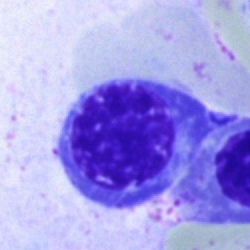Morphological class = erythroblast.